Bone marrow aspirate smear.
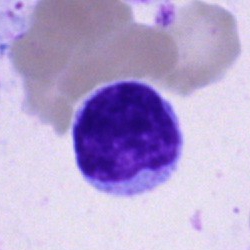 Impression → plasmacyte.